Pappenheim-stained · single-cell crop · bone marrow aspirate smear:
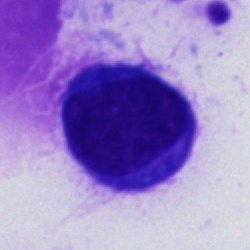
{"cell_type": "unidentifiable cell"}